Peripheral blood smear · Romanowsky-type stain · M8 digital microscope (Precipoint), 100× oil immersion: 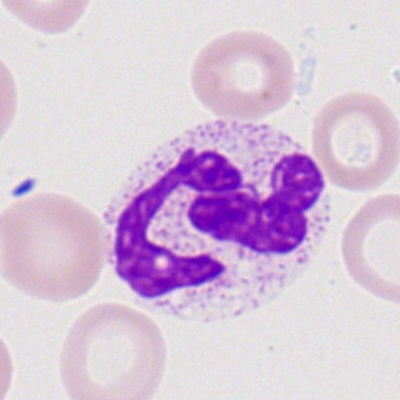
Specimen: peripheral blood smear.
Morphological class: segmented neutrophil.